Bone marrow smear.
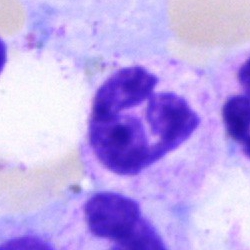A neutrophil (segmented).